Bone marrow smear — 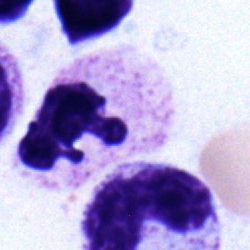The cell shown is a polymorphonuclear neutrophil.